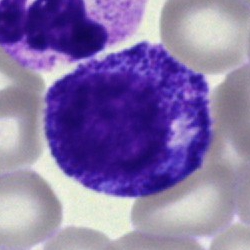
Cell type = progranulocyte.